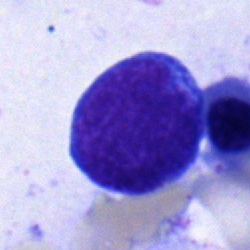
This is a lymphocyte.